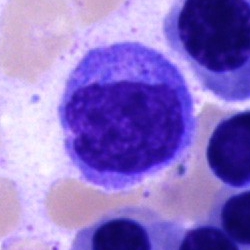 Classification — monocyte.